Brightfield microscopy, 40× oil immersion; bone marrow aspirate smear — 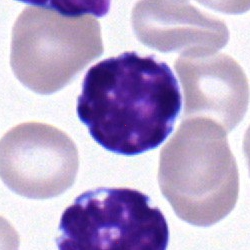 A lymphocyte.